Bone marrow aspirate smear
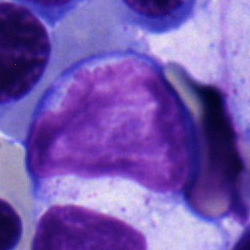Q: Identify the cell.
A: This is a lymphocyte.